Bone marrow aspirate smear — 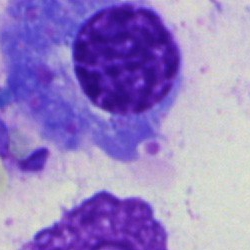
Morphology consistent with a plasmacyte.